Bone marrow aspirate smear. 40× objective, oil immersion: 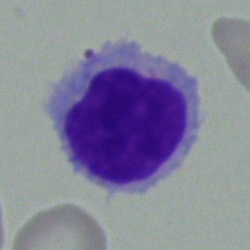

Cell = lymphocyte.